Bone marrow aspirate smear:
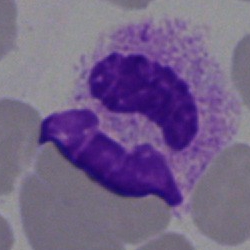

Cell = neutrophil (segmented).